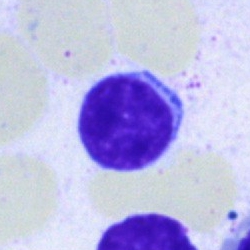 Bone marrow smear showing a lymphocyte.